Bone marrow aspirate smear. 40× oil immersion:
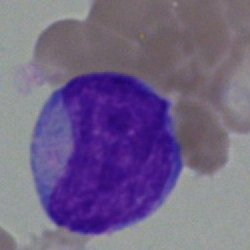

Classification: blast.